Bone marrow smear.
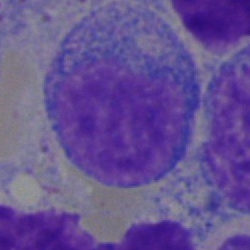

Q: What type of cell is this?
A: It is a blast.